40× objective, oil immersion. Bone marrow aspirate smear:
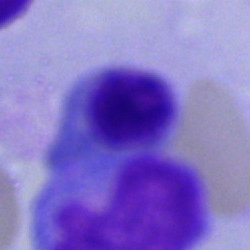
{"cell_type": "artifact"}